Peripheral blood smear:
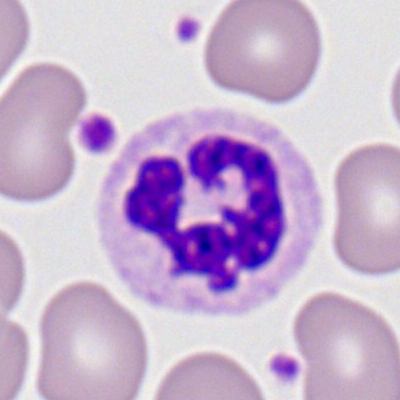

Cell at the center identified as a segmented neutrophil.